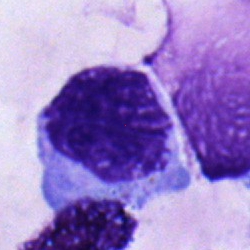 Q: What is shown here?
A: It is a monocyte.